Bone marrow smear. Pappenheim-stained. Single-cell crop
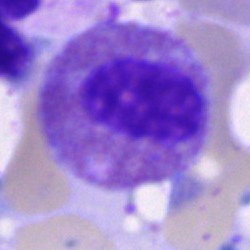

Specimen: bone marrow aspirate smear.
Classification: eosinophilic granulocyte.
Lineage: myeloid.